Bone marrow smear:
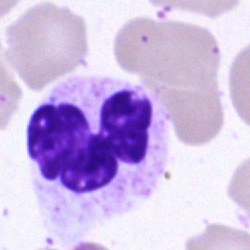 Specimen: bone marrow aspirate smear.
Classification: polymorphonuclear neutrophil.
Lineage: myeloid.